Bone marrow aspirate smear. Field centered on one cell. Brightfield microscopy, 40× oil immersion:
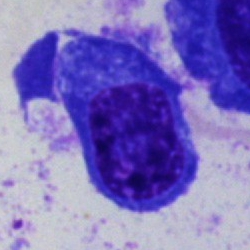The classification is plasmacyte.